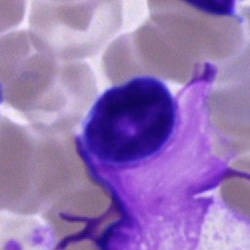

Morphology consistent with a lymphocyte.